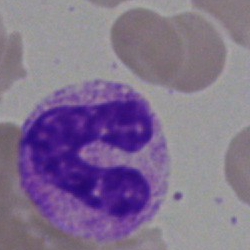

Morphology → band neutrophil.